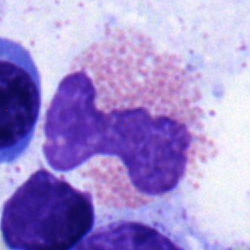 Single-cell crop from a bone marrow smear: eosinophil.